Bone marrow aspirate smear: 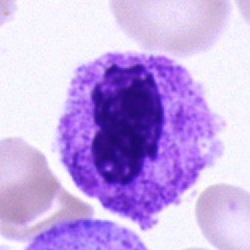 Q: Which cell type is shown here?
A: This is a neutrophil (segmented).